Bone marrow smear — 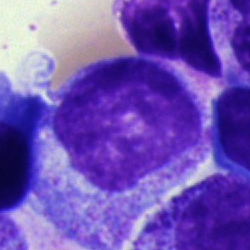
Specimen: bone marrow aspirate smear.
Classification: myelocyte.
Lineage: myeloid.